Bone marrow smear — 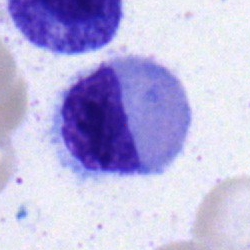

Cell: metamyelocyte.